Bone marrow smear · brightfield microscopy, 40× oil immersion
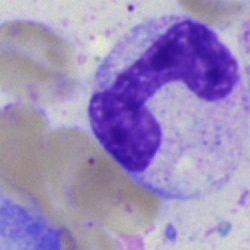The cell type is band-form neutrophil.